Bone marrow smear:
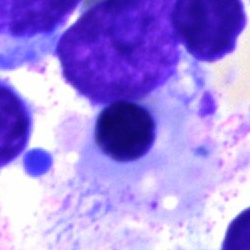

The cell is nucleated red cell.